Field centered on one cell; bone marrow smear
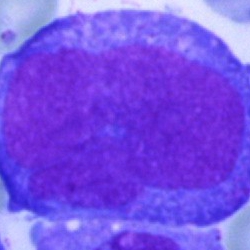This is a blast cell.